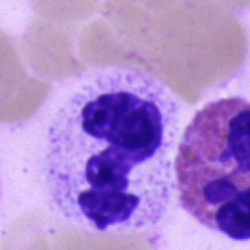

Morphology consistent with a segmented neutrophil.